Bone marrow smear; May-Grünwald-Giemsa/Pappenheim stain:
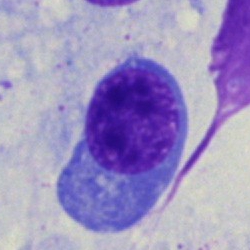

Nucleated red blood cell.